Cropped around one cell. Bone marrow aspirate smear:
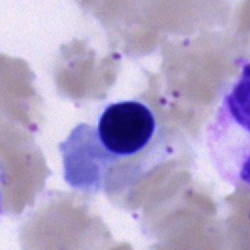
Morphology — nucleated red cell.